40× objective, oil immersion. Bone marrow smear:
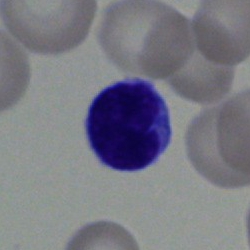
Q: Identify the cell.
A: A lymphocyte.